Peripheral blood smear: 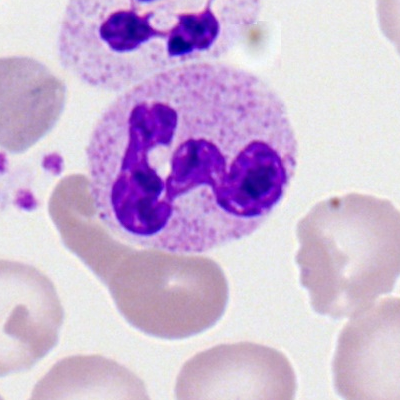

Cell — segmented neutrophil.